Field centered on one cell · bone marrow smear.
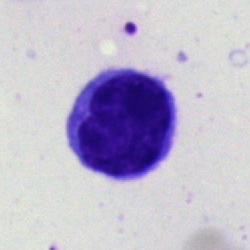
Specimen: bone marrow smear.
Classification: lymphocyte.
Lineage: lymphoid.